Brightfield, 40× oil-immersion objective. Bone marrow smear — 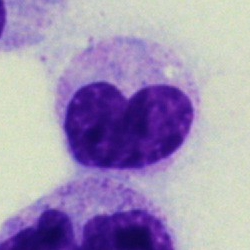
{"cell_type": "stab cell", "lineage": "myeloid"}